Bone marrow smear. Single-cell crop — 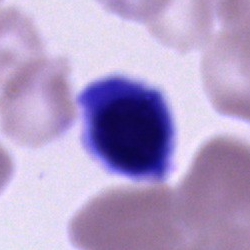 The cell type is nucleated red cell.